Bone marrow smear. Pappenheim-stained — 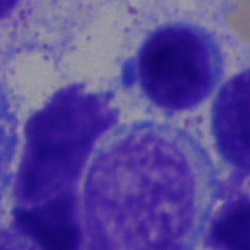

Cell at the center identified as a lymphocyte.